250 by 250 pixels; May-Grünwald-Giemsa stain; bone marrow smear:
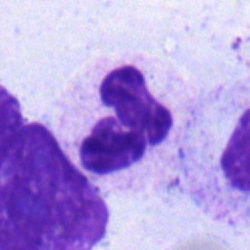Morphology consistent with a neutrophil (segmented).